Bone marrow aspirate smear.
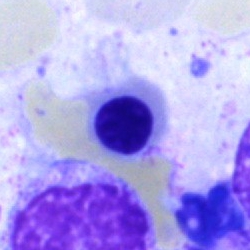
{"cell_type": "nucleated red blood cell", "lineage": "erythroid"}